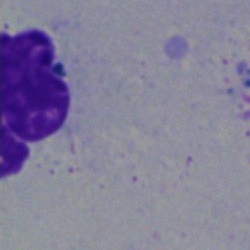

{"cell_type": "artifact"}